Bone marrow aspirate smear. Brightfield microscopy, 40× oil immersion.
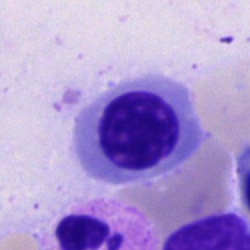Q: Which cell type is shown here?
A: Nucleated red cell.